Bone marrow smear:
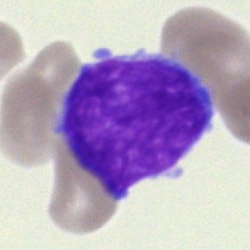Specimen: bone marrow aspirate smear.
Morphological class: blast.